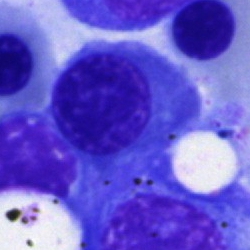 Impression → erythroblast.